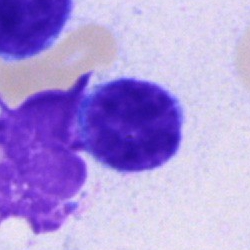

The classification is lymphocyte.